Bone marrow aspirate smear
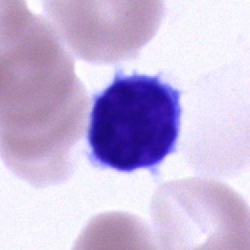Specimen: bone marrow smear.
Morphological class: lymphocyte.